MGG-stained; bone marrow smear.
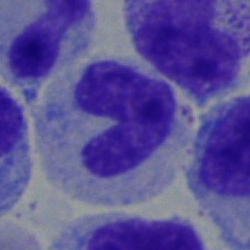
The classification is neutrophil (band).